Bone marrow aspirate smear:
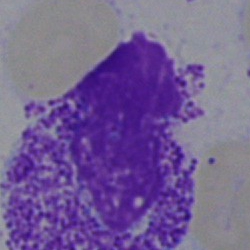

Impression → artefact.